Bone marrow smear — 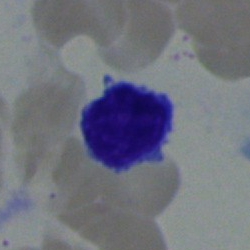Classification = lymphocyte.